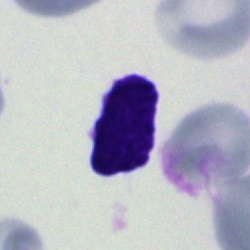{"cell_type": "artefact"}